Bone marrow smear: 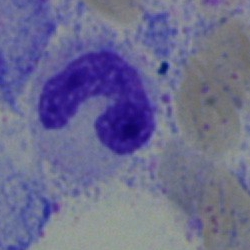 A stab cell.